Bone marrow aspirate smear
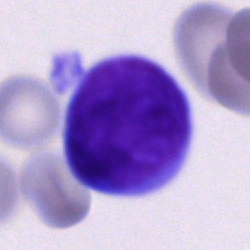 Q: What cell is this?
A: This is a blast.